Bone marrow aspirate smear — 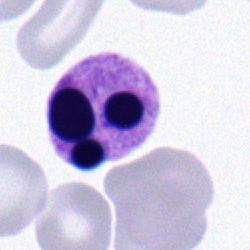A neutrophil (segmented).